May-Grünwald-Giemsa/Pappenheim stain. Bone marrow aspirate smear. 250×250 px: 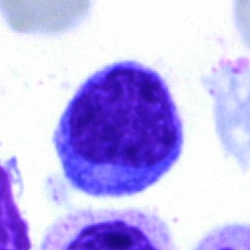Showing a lymphocyte.